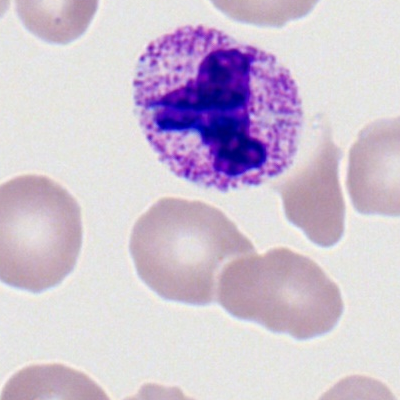

Peripheral blood film, cell at the center — polymorphonuclear neutrophil.